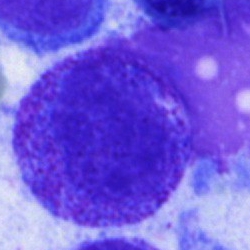 The cell shown is a myelocyte.